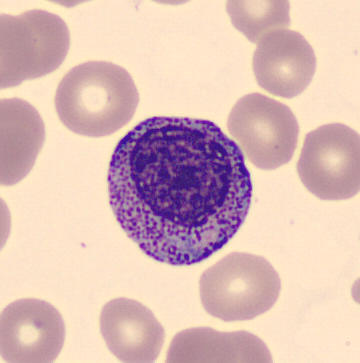Cell = myelocyte.